Bone marrow smear · cropped around one cell — 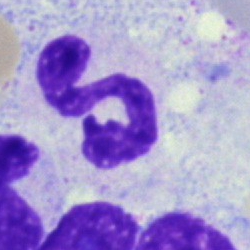Q: What cell is this?
A: It is a neutrophil (segmented).